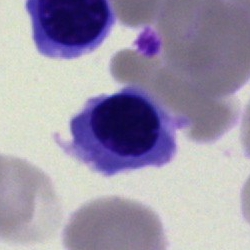Morphology consistent with a nucleated red blood cell.